Bone marrow aspirate smear.
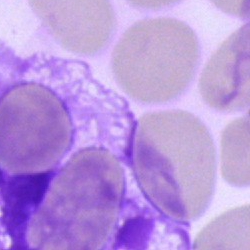
Specimen: bone marrow smear.
Classification: artifact.